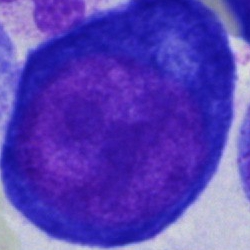

{"cell_type": "pronormoblast"}